Pappenheim-stained. 250×250 px. Bone marrow aspirate smear:
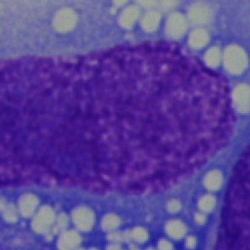

The cell is blast.